Single-cell crop. 250×250 px. Bone marrow smear:
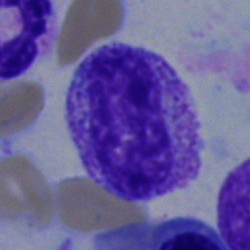Impression → myelocyte.